Peripheral blood film; single-cell crop
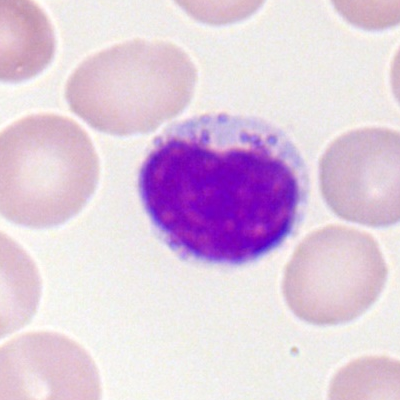Morphological class = typical lymphocyte.